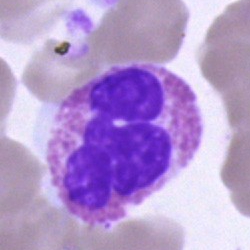 Q: What type of cell is this?
A: An eosinophilic granulocyte.